Bone marrow aspirate smear: 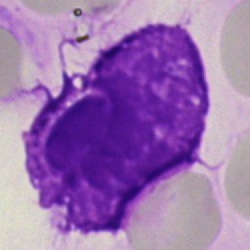Cell = artefact.